Bone marrow aspirate smear:
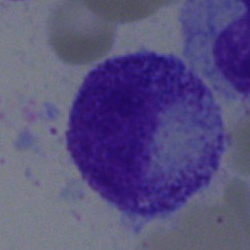
{"cell_type": "promyelocyte", "lineage": "myeloid"}